Peripheral blood film
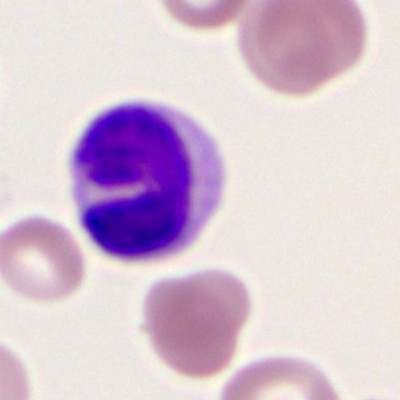
Impression — polymorphonuclear neutrophil.